250×250; cell of interest centered in the field; bone marrow smear — 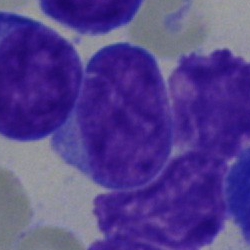

Specimen: bone marrow smear.
Morphological class: blast.